Bone marrow aspirate smear:
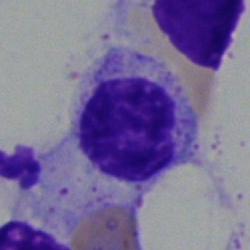

Lymphocyte.